Bone marrow aspirate smear; field centered on one cell — 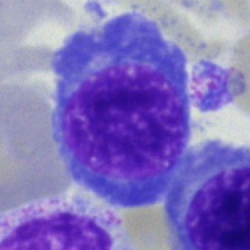
An erythroblast.